Image size 250×250 · bone marrow smear · May-Grünwald-Giemsa/Pappenheim stain:
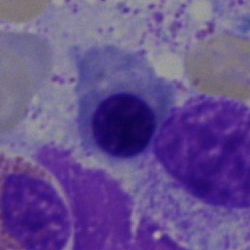Nucleated red blood cell.